40× oil immersion; bone marrow aspirate smear.
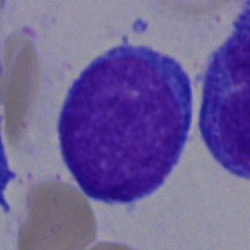
Specimen: bone marrow aspirate smear.
Cell type: blast.